Single-cell crop. May-Grünwald-Giemsa stain. Bone marrow aspirate smear:
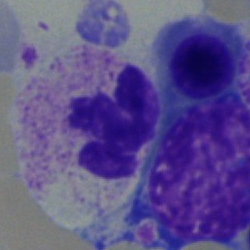 Cell = polymorphonuclear neutrophil.